250×250 px · bone marrow aspirate smear:
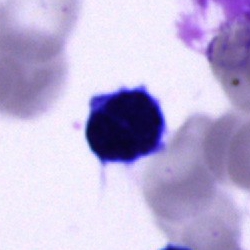
{"cell_type": "unidentifiable cell"}